400×400; cropped around one cell; peripheral blood film: 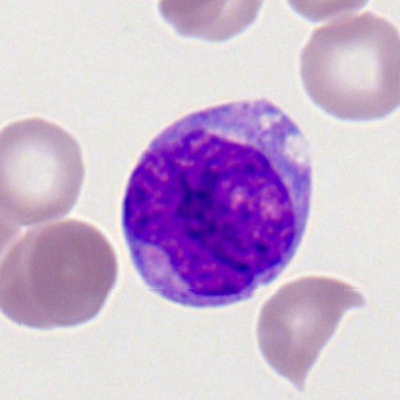The cell is monocyte.